Bone marrow smear.
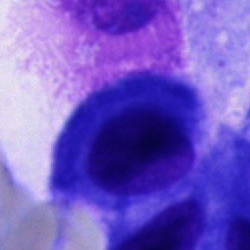
Q: What is the morphological classification of this cell?
A: This is an other cell type.